40× oil immersion; bone marrow smear: 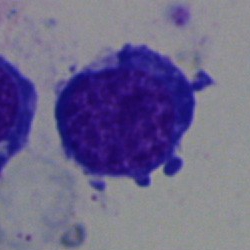

Q: Which cell type is shown here?
A: This is an erythroblast.